Bone marrow aspirate smear.
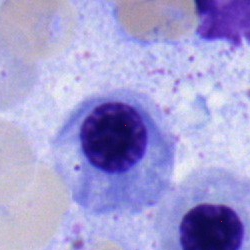
Classification — nucleated red cell.